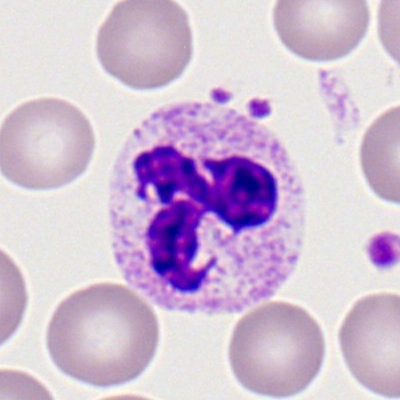

Cell at the center identified as a polymorphonuclear neutrophil.